Image size 250×250 · bone marrow smear
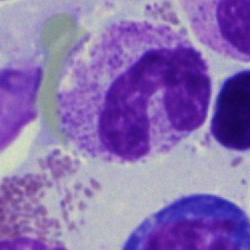
{"cell_type": "band neutrophil", "lineage": "myeloid"}